Field centered on one cell. Peripheral blood smear:
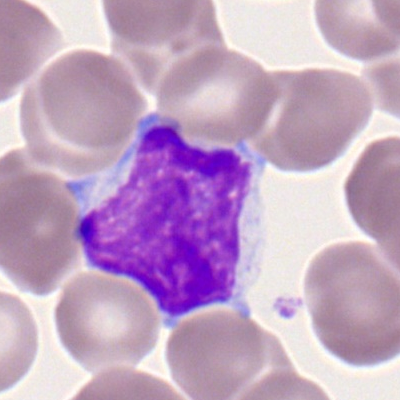

Morphological class — typical lymphocyte.